Bone marrow aspirate smear: 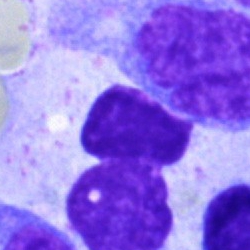
Morphology consistent with an artifact.